Bone marrow aspirate smear — 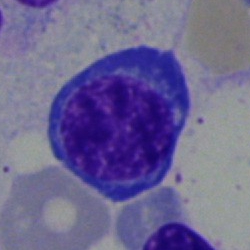

Specimen: bone marrow smear.
Classification: erythroblast.
Lineage: erythroid.